Bone marrow aspirate smear; brightfield microscopy, 40× oil immersion.
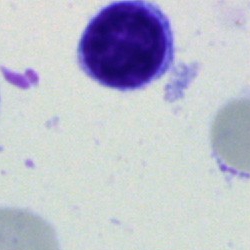
Lymphocyte.